May-Grünwald-Giemsa/Pappenheim stain; bone marrow aspirate smear — 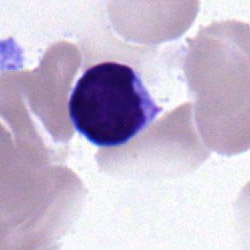 The cell shown is a lymphocyte.